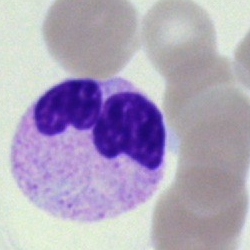Bone marrow aspirate smear, cell at the center — polymorphonuclear neutrophil.